Bone marrow aspirate smear: 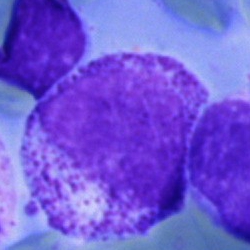

This is a myelocyte.